Bone marrow smear: 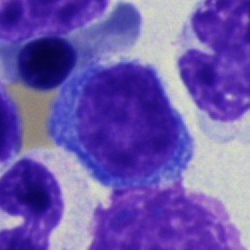
Morphological class = lymphocyte.